Bone marrow aspirate smear: 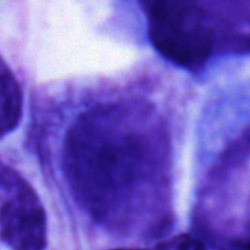

Cell at the center identified as a myelocyte.